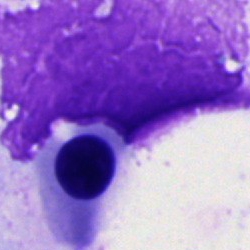Q: What is shown here?
A: Artefact.